Peripheral blood film:
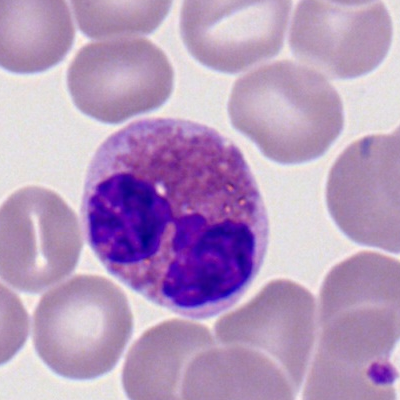

Showing an eosinophilic granulocyte.